Cropped around one cell; peripheral blood smear: 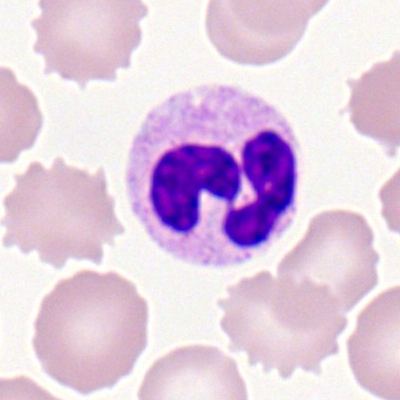 Q: What type of cell is this?
A: It is a neutrophil (segmented).